Pappenheim-stained; bone marrow aspirate smear.
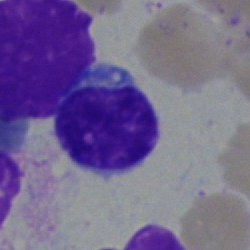
The classification is lymphocyte.